Bone marrow smear. 250×250 px: 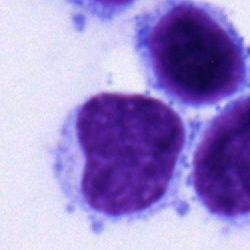

Showing a lymphocyte.